Bone marrow aspirate smear:
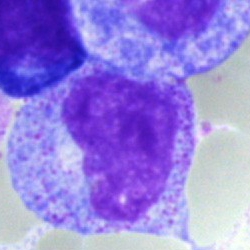
Showing a progranulocyte.